Cropped around one cell. Bone marrow smear.
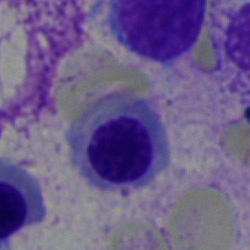 Specimen: bone marrow aspirate smear.
Cell type: normoblast.
Lineage: erythroid.